Pappenheim-stained. Bone marrow smear: 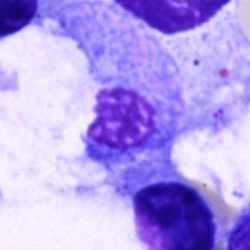Cell = artefact.